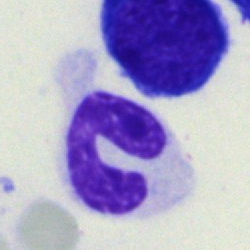Impression — segmented neutrophil.